Bone marrow smear: 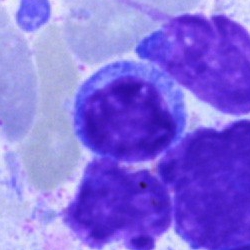Morphology consistent with a lymphocyte.